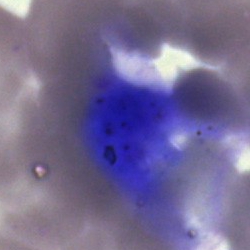
Bone marrow aspirate smear, cell at the center — artifact.